400×400; peripheral blood film: 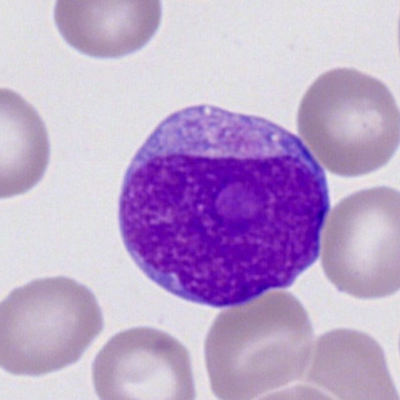 Classification: myeloblast.